Bone marrow smear; MGG-stained; image size 250×250: 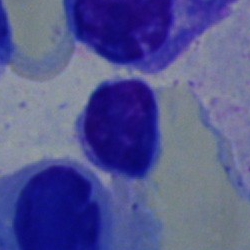 This is a lymphocyte.